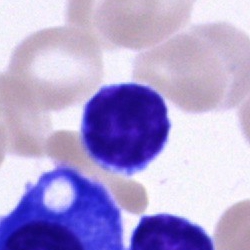Cell: lymphocyte.